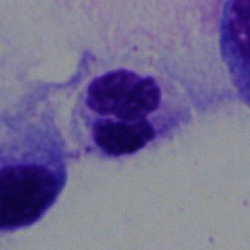 Q: What cell is this?
A: A polymorphonuclear neutrophil.